Bone marrow aspirate smear: 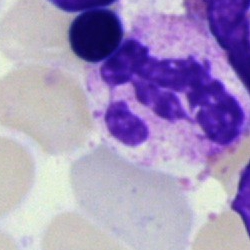This is a neutrophil (segmented).